Bone marrow aspirate smear.
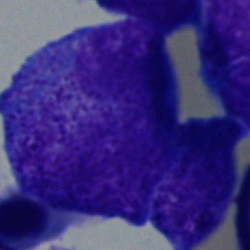 Cell type — promyelocyte.